250×250 · bone marrow smear · 40× oil immersion
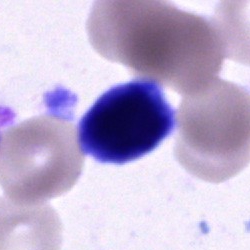An unidentifiable cell.